Bone marrow smear.
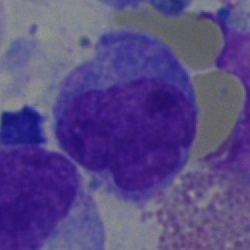 Classification = blast.